Bone marrow aspirate smear: 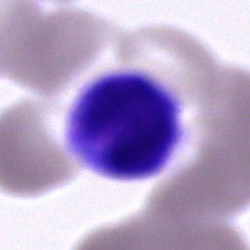Q: What is the morphological classification of this cell?
A: It is an unidentifiable cell.